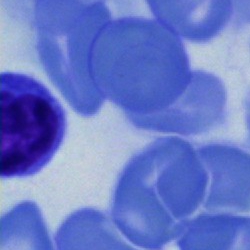Q: Identify the cell.
A: A lymphocyte.